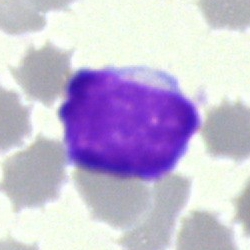{"cell_type": "lymphocyte", "lineage": "lymphoid"}